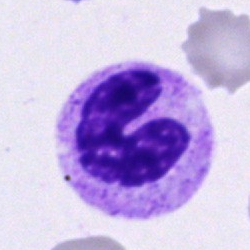

Bone marrow smear showing a stab cell.